Peripheral blood smear.
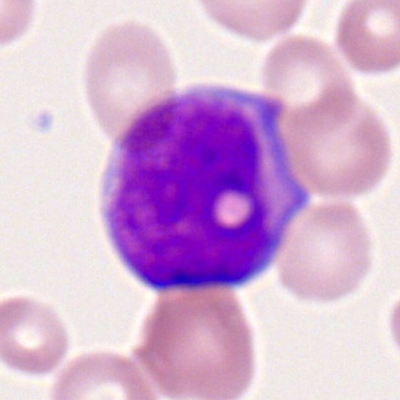Impression — myeloid blast.